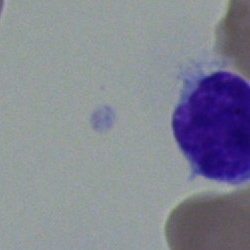 Specimen: bone marrow smear.
Morphological class: lymphocyte.
Lineage: lymphoid.